Bone marrow smear: 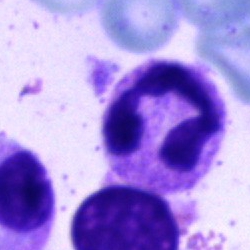

The cell shown is a neutrophil (segmented).